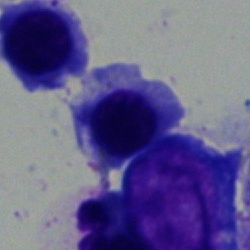Showing a nucleated red blood cell.